Bone marrow aspirate smear.
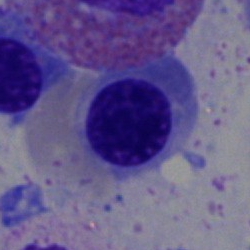Cell type: nucleated red cell.